Bone marrow smear
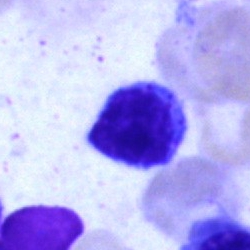
Q: What is shown here?
A: It is a lymphocyte.